Bone marrow smear
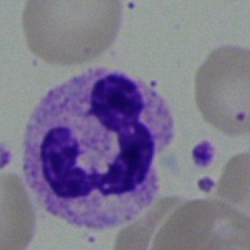 The cell shown is a neutrophil (segmented).